Bone marrow aspirate smear:
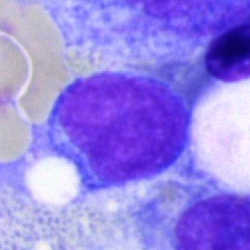
This is a lymphocyte.